Bone marrow smear:
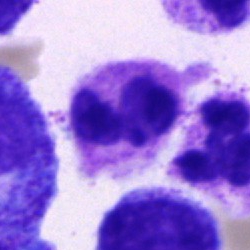Cell type = polymorphonuclear neutrophil.